Bone marrow smear.
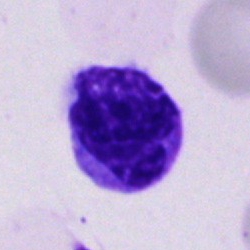

Specimen: bone marrow aspirate smear.
Morphological class: monocyte.